Peripheral blood smear: 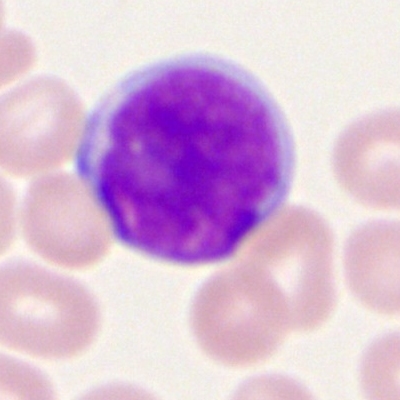

{"cell_type": "myeloid blast", "lineage": "myeloid"}